Bone marrow smear · brightfield microscopy, 40× oil immersion · single-cell crop:
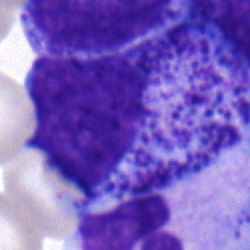Q: What cell is this?
A: It is a myelocyte.